Bone marrow aspirate smear: 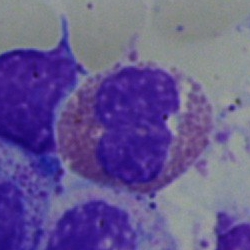Impression → eosinophil.